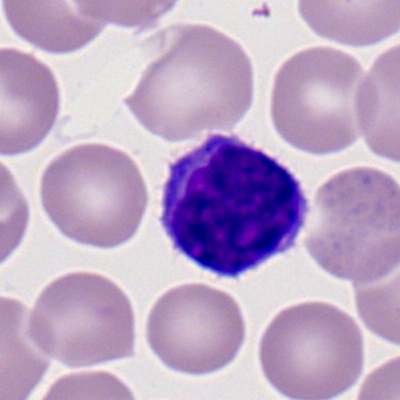Specimen: peripheral blood smear.
Classification: lymphocyte.